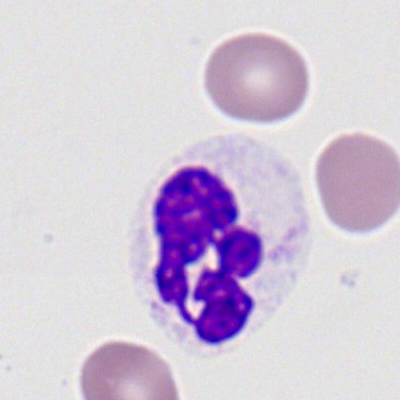Specimen: peripheral blood film.
Morphological class: polymorphonuclear neutrophil.
Lineage: myeloid.